40× objective, oil immersion. Bone marrow smear. Pappenheim-stained — 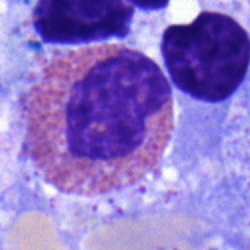 The cell shown is an eosinophil.